Bone marrow smear; field centered on one cell:
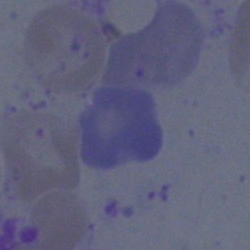
Artifact.